Bone marrow aspirate smear:
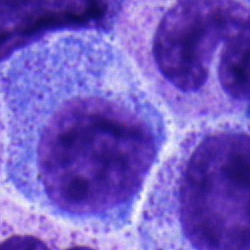 Morphology consistent with a promyelocyte.